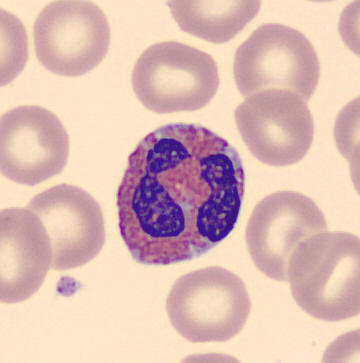
Specimen: peripheral blood smear.
Morphological class: eosinophil.
Lineage: myeloid.